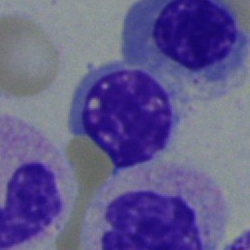

This is an erythroblast.